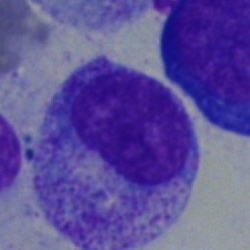
Morphological class — myelocyte.